Bone marrow aspirate smear.
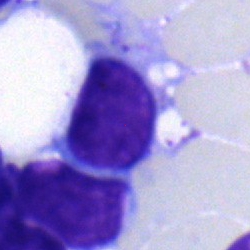
The cell is lymphocyte.